Bone marrow smear; brightfield, 40× oil-immersion objective.
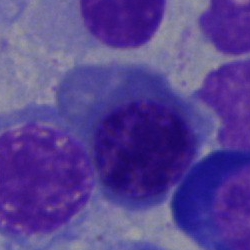
Cell type = nucleated red blood cell.